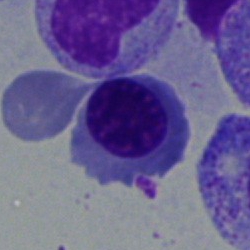 Specimen: bone marrow aspirate smear.
Classification: erythroblast.
Lineage: erythroid.